Bone marrow smear:
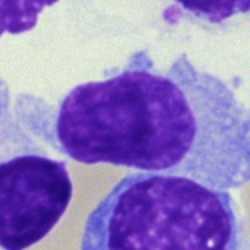Classification: hairy cell.